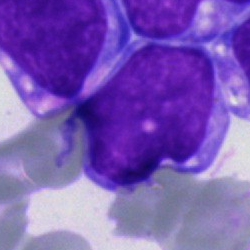Q: What type of cell is this?
A: This is a blast cell.